Bone marrow smear. Brightfield, 40× oil-immersion objective.
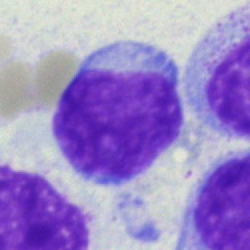

Morphological class — blast cell.